Brightfield microscopy, 40× oil immersion · bone marrow aspirate smear
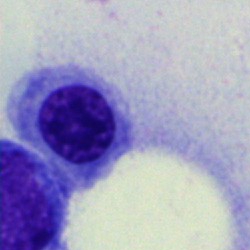Classification: normoblast.